Bone marrow smear — 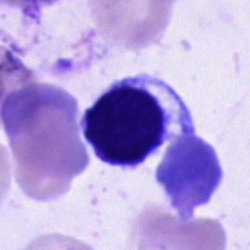 Q: Identify the cell.
A: This is an unidentifiable cell.